Bone marrow smear — 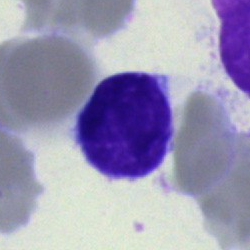
The cell shown is a lymphocyte.